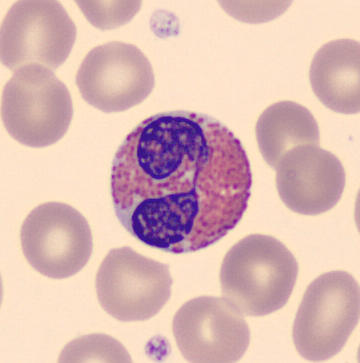
Q: What is this?
A: This is an eosinophil.